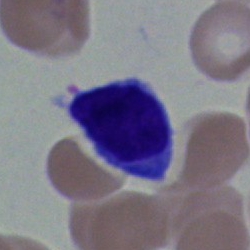

Morphology consistent with a lymphocyte.